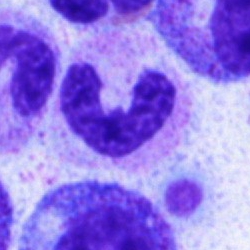 A polymorphonuclear neutrophil.